Bone marrow aspirate smear
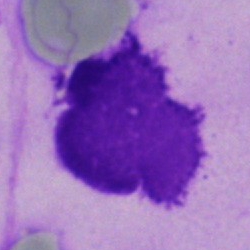

Q: What is shown here?
A: This is an artifact.